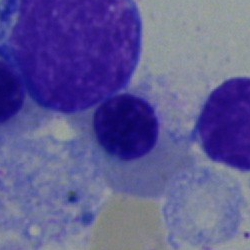

Q: What type of cell is this?
A: It is a normoblast.